Bone marrow smear · 250×250 — 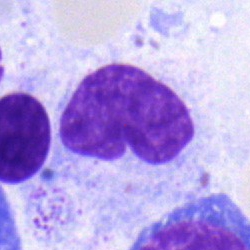
Morphological class — stab cell.